Bone marrow smear.
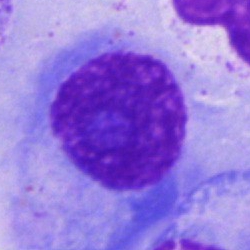 Morphology consistent with a plasmacyte.